Bone marrow aspirate smear:
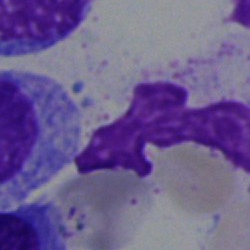Classification — artefact.